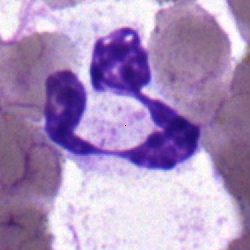Q: What is the morphological classification of this cell?
A: Segmented neutrophil.